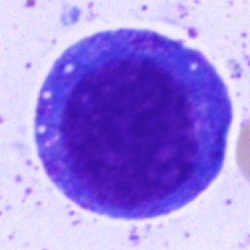

Morphological class — promyelocyte.